Bone marrow aspirate smear. May-Grünwald-Giemsa/Pappenheim stain — 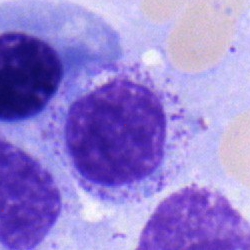Morphology → myelocyte.